Bone marrow aspirate smear — 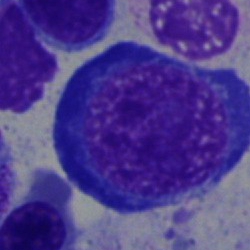

Q: What is shown here?
A: It is an erythroblast.